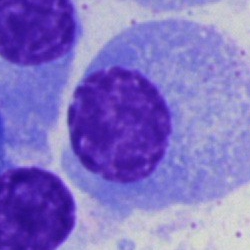

Cell — plasma cell.